Bone marrow aspirate smear · May-Grünwald-Giemsa stain.
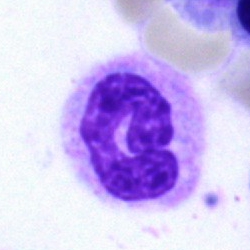Q: Which cell type is shown here?
A: A segmented neutrophil.